Peripheral blood smear.
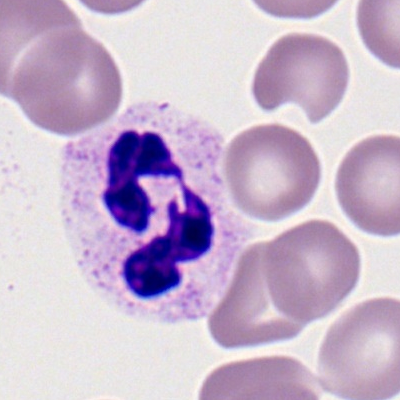 This is a polymorphonuclear neutrophil.